Bone marrow smear — 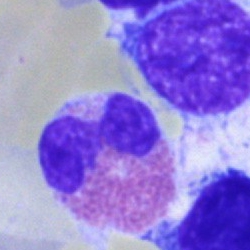 Q: What cell is this?
A: Eosinophil.